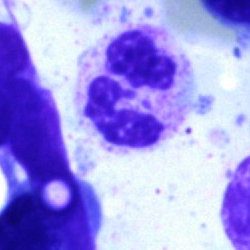
The cell is polymorphonuclear neutrophil.